Brightfield microscopy, 40× oil immersion. Bone marrow aspirate smear — 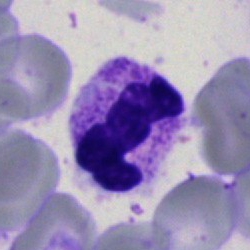Neutrophil (segmented).